40× oil immersion; bone marrow smear:
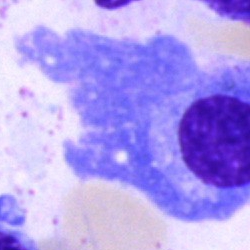

{"cell_type": "plasmacyte"}